Brightfield microscopy, 40× oil immersion; bone marrow smear; MGG-stained — 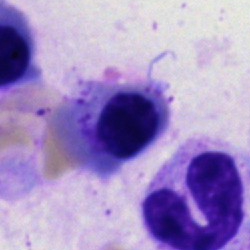
Erythroblast.